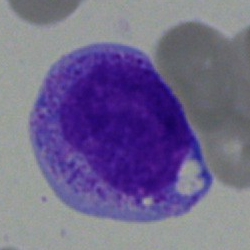 Morphological class: myelocyte.